Bone marrow smear. Single-cell crop — 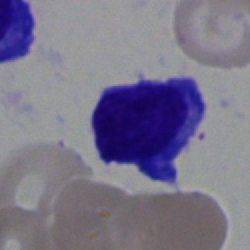
This is a plasma cell.